40× oil immersion · bone marrow smear: 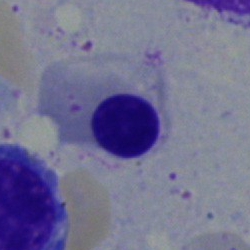Q: What type of cell is this?
A: Nucleated red cell.